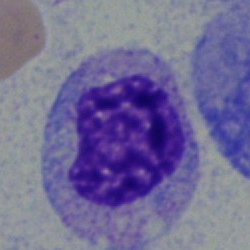 Bone marrow smear showing a myelocyte.